Bone marrow smear:
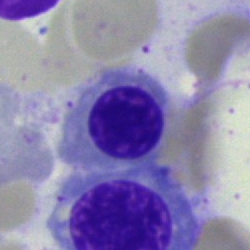 This is a nucleated red cell.